Bone marrow smear — 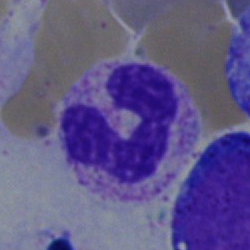 {"cell_type": "band neutrophil"}